Bone marrow aspirate smear: 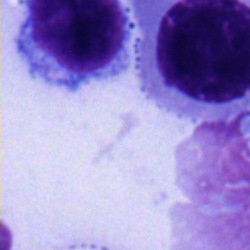
Specimen: bone marrow aspirate smear.
Morphological class: lymphocyte.